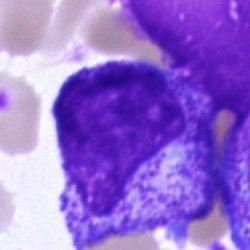 Cell at the center identified as a progranulocyte.